Peripheral blood smear · Romanowsky-type stain: 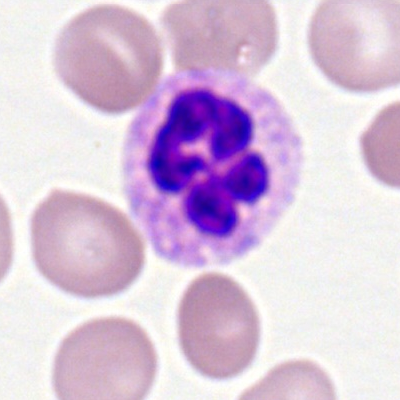Classification — neutrophil (segmented).